Bone marrow aspirate smear.
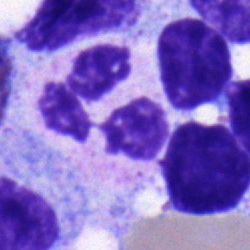 A polymorphonuclear neutrophil.